Bone marrow smear — 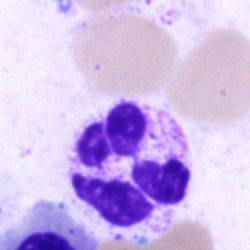Segmented neutrophil.